Peripheral blood film.
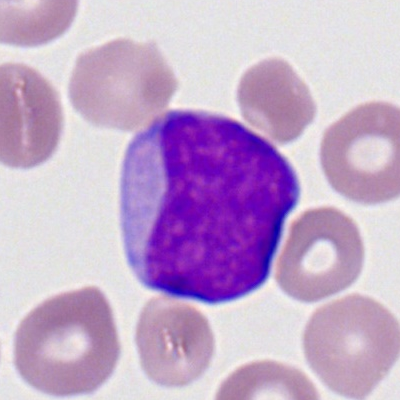 Impression — myeloid blast.